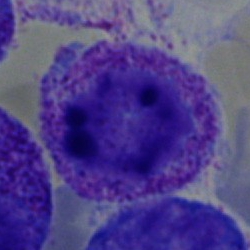
Morphology → myelocyte.